Single-cell crop · 400×400 · peripheral blood smear.
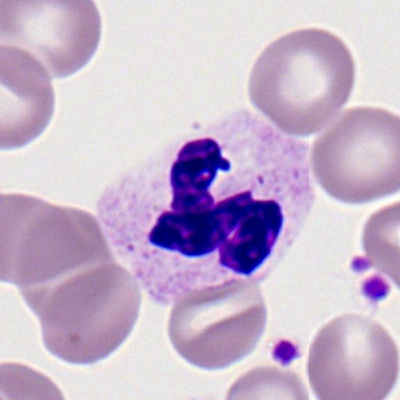This is a segmented neutrophil.